Bone marrow aspirate smear · cell of interest centered in the field — 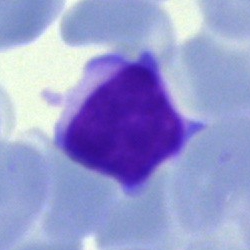

Morphology → lymphocyte.